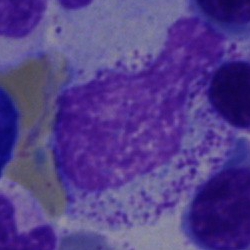
Q: What is shown here?
A: This is an artifact.